400 by 400 pixels; peripheral blood film
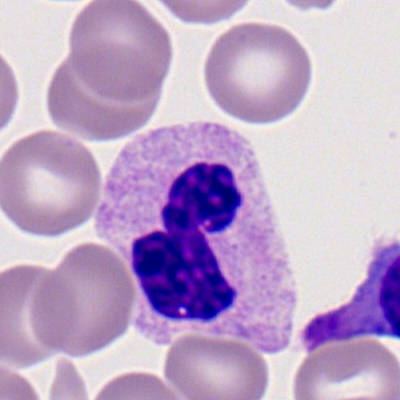
Impression → segmented neutrophil.